Bone marrow aspirate smear — 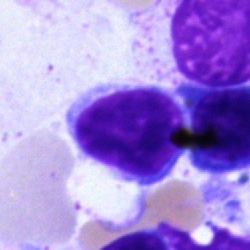Cell — lymphocyte.